Bone marrow smear.
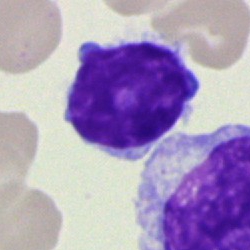

Cell at the center identified as a lymphocyte.